250×250 · bone marrow aspirate smear.
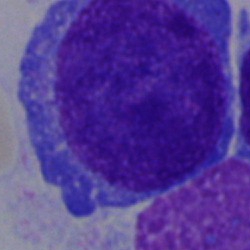

The cell type is blast.